Bone marrow aspirate smear:
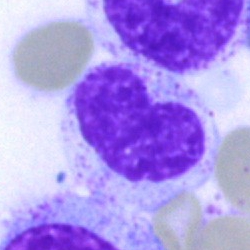 The classification is metamyelocyte.